Peripheral blood film — 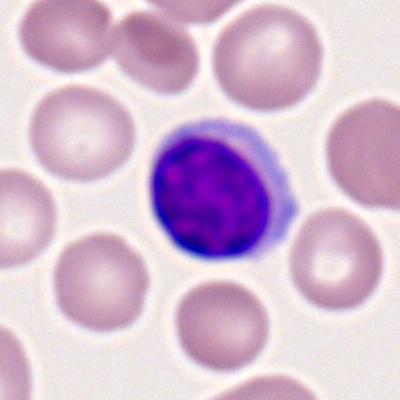 {"cell_type": "typical lymphocyte", "lineage": "lymphoid"}